Bone marrow aspirate smear. Pappenheim-stained. 40× objective, oil immersion.
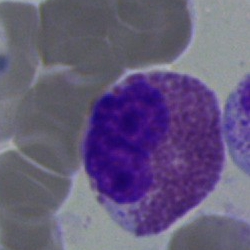
Cell type = eosinophil.